250 by 250 pixels. Bone marrow smear. May-Grünwald-Giemsa/Pappenheim stain
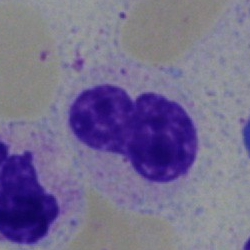Q: Which cell type is shown here?
A: This is a stab cell.